Bone marrow smear.
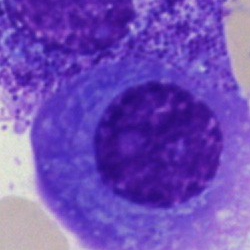
Q: What cell is this?
A: Plasma cell.